Bone marrow smear
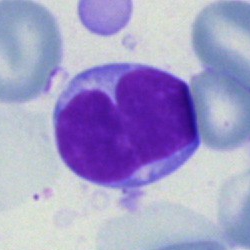 Q: What is the morphological classification of this cell?
A: Lymphocyte.